Bone marrow aspirate smear; brightfield microscopy, 40× oil immersion — 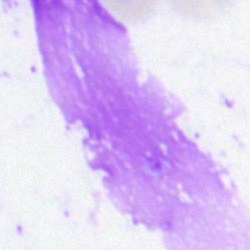 Impression — artifact.